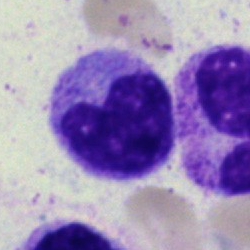Morphological class = metamyelocyte.